Bone marrow smear
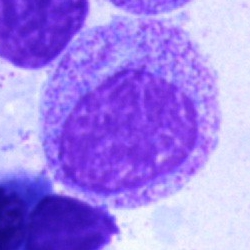 Showing a myelocyte.